Cropped around one cell. 250×250. Bone marrow smear — 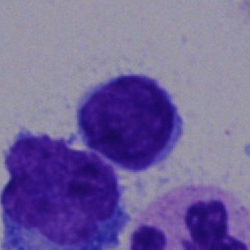
Morphology — lymphocyte.